Peripheral blood smear: 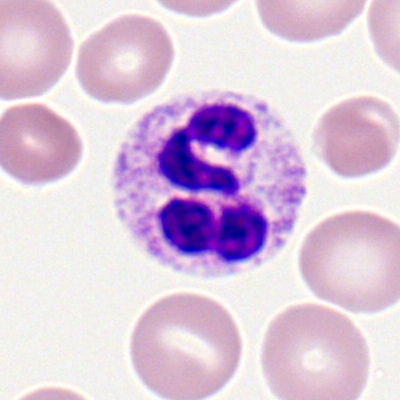 The morphological class is neutrophil (segmented).